Bone marrow aspirate smear:
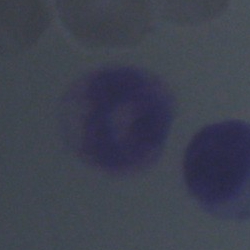

Classification = unidentifiable cell.